Image size 250×250; bone marrow aspirate smear
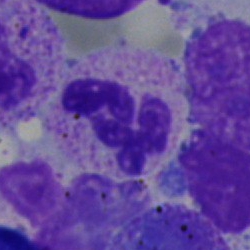

Morphological class — neutrophil (segmented).